Bone marrow smear — 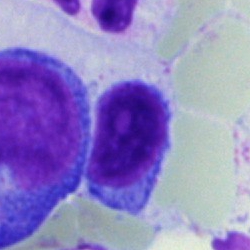
The cell shown is a lymphocyte.